40× oil immersion. Bone marrow smear
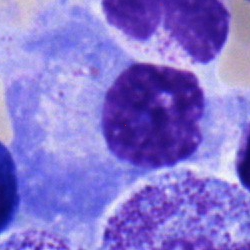

The cell type is plasmacyte.